Bone marrow aspirate smear; field centered on one cell: 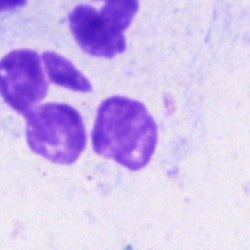 Q: What is the morphological classification of this cell?
A: This is a polymorphonuclear neutrophil.